400×400 px · peripheral blood film — 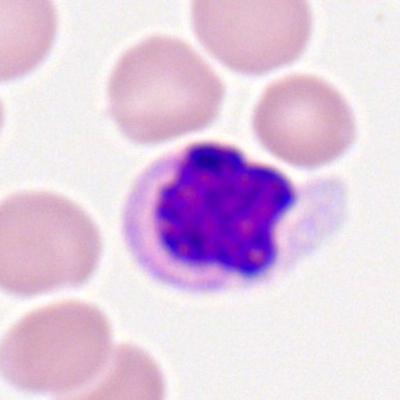

Polymorphonuclear neutrophil.